Field centered on one cell · bone marrow smear · 40× oil immersion.
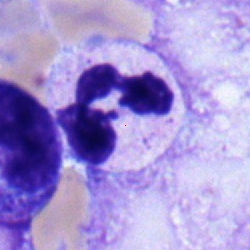
Cell type — polymorphonuclear neutrophil.